Bone marrow aspirate smear: 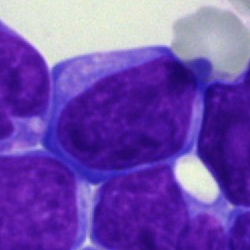A blast.